Peripheral blood film: 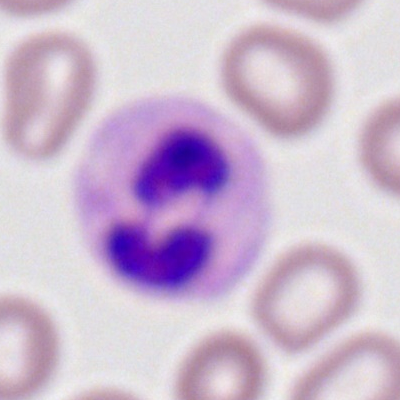Q: What is the morphological classification of this cell?
A: A neutrophil (segmented).